Bone marrow smear — 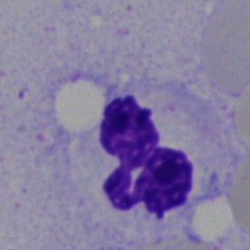 Morphological class: neutrophil (segmented).